Field centered on one cell. Bone marrow smear: 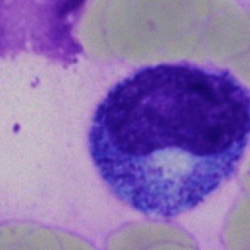
Morphology consistent with a promyelocyte.